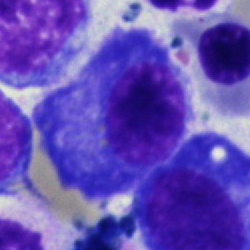
Specimen: bone marrow smear.
Morphological class: plasmacyte.
Lineage: lymphoid.